Bone marrow smear: 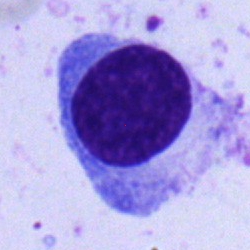 The cell type is plasmacyte.